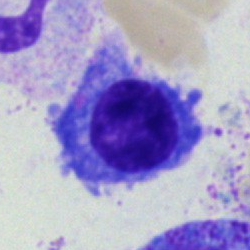

Cell — plasma cell.